Bone marrow smear — 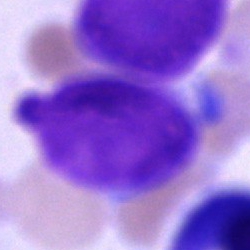 Specimen: bone marrow smear.
Cell: artifact.